Bone marrow smear: 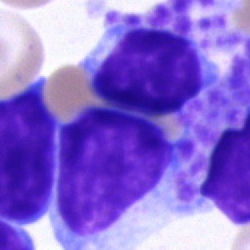
A lymphocyte.